Bone marrow aspirate smear:
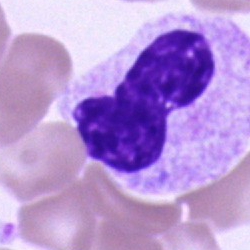
Showing a neutrophil (band).